Bone marrow smear. Image size 250×250. Brightfield, 40× oil-immersion objective:
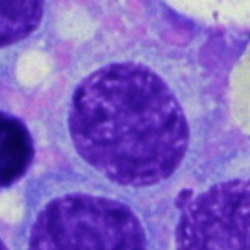 Morphology → plasma cell.